Peripheral blood film · cropped around one cell · Romanowsky stain — 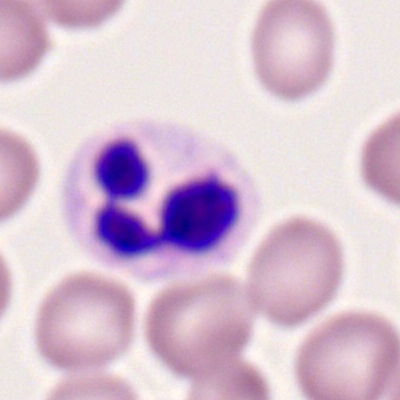

Morphological class — polymorphonuclear neutrophil.